Bone marrow aspirate smear:
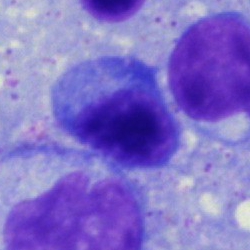

The cell is plasma cell.